Bone marrow smear · 250 by 250 pixels.
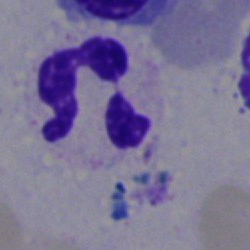
Showing a neutrophil (segmented).